Bone marrow smear: 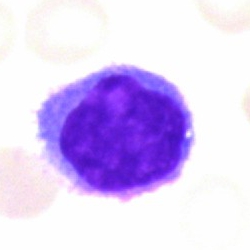

The cell shown is a lymphocyte.